Bone marrow aspirate smear. 40× oil immersion. Field centered on one cell: 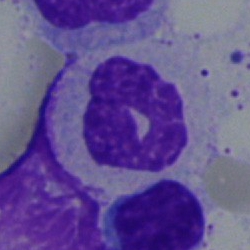
Classification: neutrophil (band).